Bone marrow smear
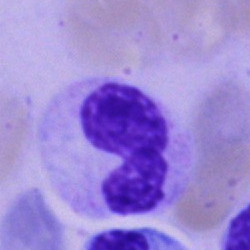 Impression — polymorphonuclear neutrophil.